Bone marrow aspirate smear.
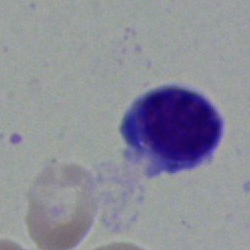

Morphological class = lymphocyte.